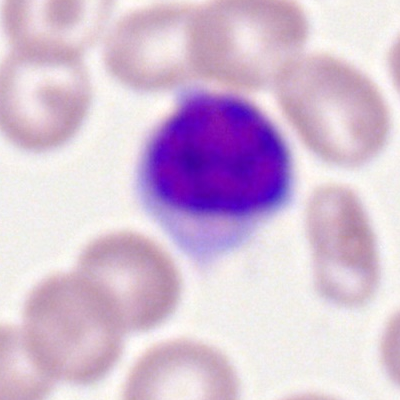

Impression — typical lymphocyte.